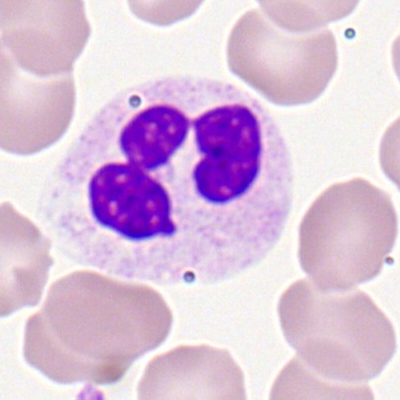The cell shown is a neutrophil (segmented).